Field centered on one cell · bone marrow aspirate smear · image size 250×250:
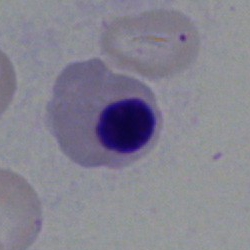 Showing an erythroblast.